Bone marrow aspirate smear:
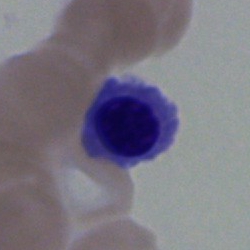Cell type — nucleated red blood cell.